Bone marrow aspirate smear: 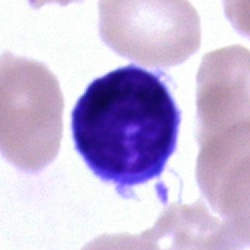 Morphology consistent with a lymphocyte.